Bone marrow smear:
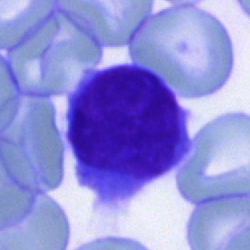 A lymphocyte.